Bone marrow smear; MGG-stained; 40× oil immersion:
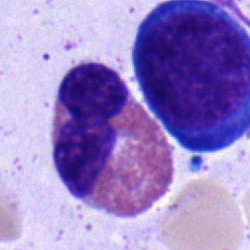

Q: What cell is this?
A: This is an eosinophilic granulocyte.